Field centered on one cell; bone marrow smear.
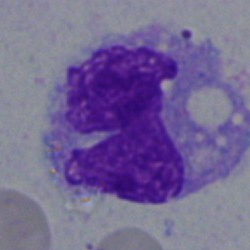 Cell type: monocyte.